250×250 · bone marrow smear:
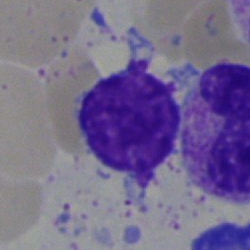
Impression → artifact.